Bone marrow smear · field centered on one cell · 250×250 px: 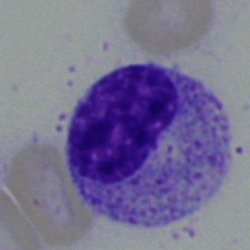

{"cell_type": "myelocyte"}